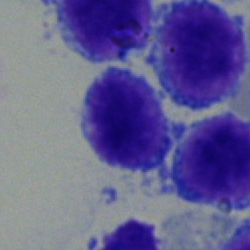

Morphology consistent with a lymphocyte.